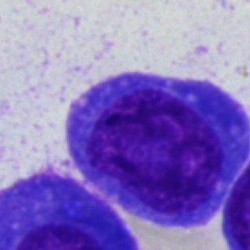
Q: What cell is this?
A: This is a plasmacyte.